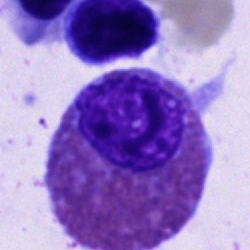 Morphological class: eosinophilic granulocyte.